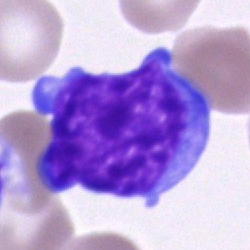

Bone marrow smear showing a blast cell.